Bone marrow smear; 250 by 250 pixels — 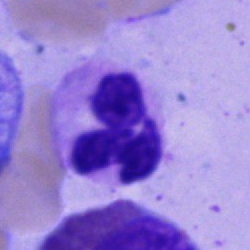A neutrophil (segmented).